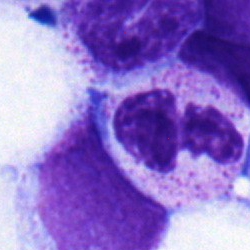 Stab cell.